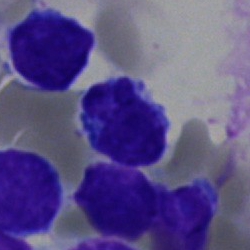
Bone marrow aspirate smear, cell at the center — lymphocyte.